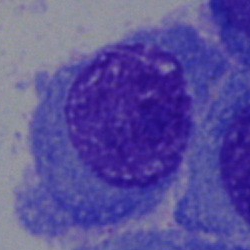 This is a plasmacyte.